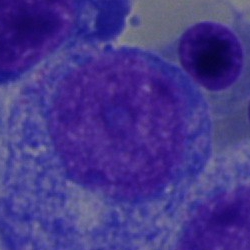
Single-cell crop from a bone marrow smear: promyelocyte.